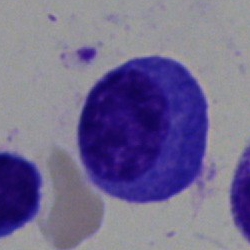

A plasma cell.